Pappenheim-stained. 40× objective, oil immersion. Bone marrow smear — 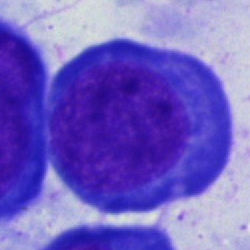
Classification: normoblast.